Bone marrow aspirate smear — 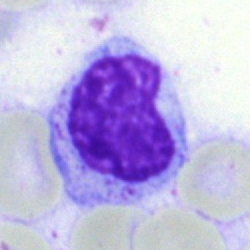 Impression — lymphocyte.